250×250 px; bone marrow smear — 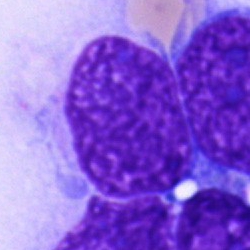
Showing an artifact.